Bone marrow smear. Image size 250×250:
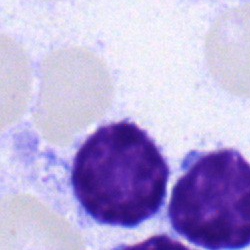Morphological class: lymphocyte.